Bone marrow smear.
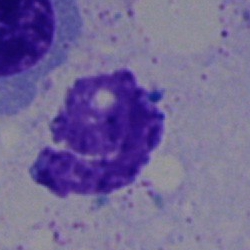

Q: Which cell type is shown here?
A: This is a polymorphonuclear neutrophil.